Bone marrow smear: 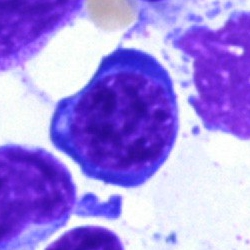
An erythroblast.